Bone marrow aspirate smear
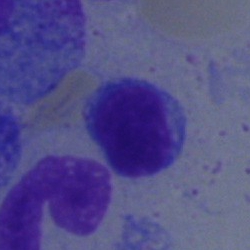
Specimen: bone marrow aspirate smear.
Classification: lymphocyte.